Bone marrow smear; cropped around one cell: 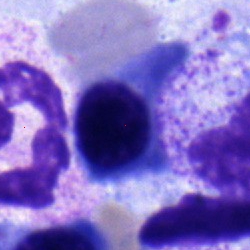Specimen: bone marrow aspirate smear.
Cell type: nucleated red cell.